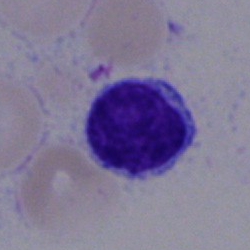

The cell type is lymphocyte.